Bone marrow smear:
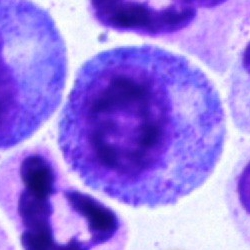

The cell shown is a progranulocyte.